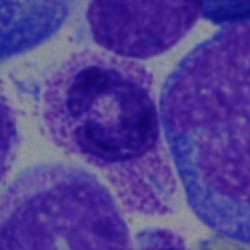 The cell type is stab cell.